Bone marrow aspirate smear.
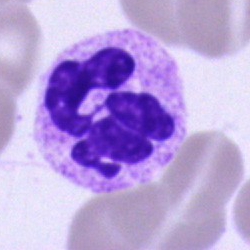Polymorphonuclear neutrophil.